40× oil immersion. Bone marrow aspirate smear — 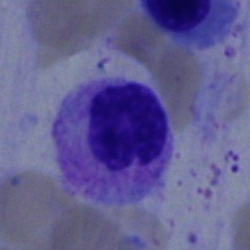 {"cell_type": "band-form neutrophil"}